MGG-stained. Bone marrow smear — 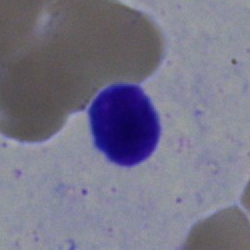
The cell shown is a lymphocyte.